Bone marrow aspirate smear · 250×250:
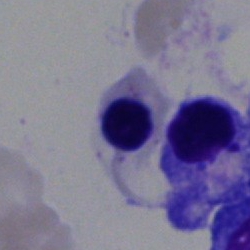Normoblast.